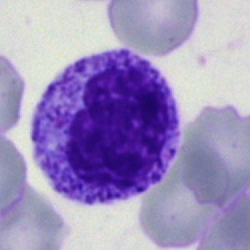

Q: Which cell type is shown here?
A: Myelocyte.